250 by 250 pixels; May-Grünwald-Giemsa stain; bone marrow smear — 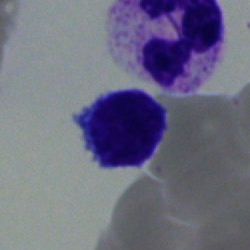 Specimen: bone marrow aspirate smear.
Cell: lymphocyte.
Lineage: lymphoid.